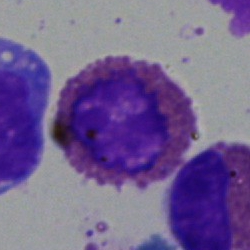Classification: eosinophil.